Bone marrow smear · brightfield microscopy, 40× oil immersion.
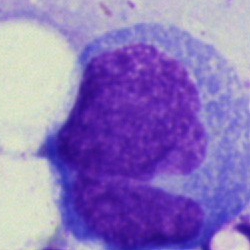
The cell type is monocyte.